Bone marrow smear · 40× oil immersion:
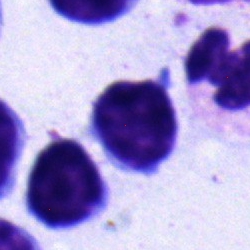Cell type = lymphocyte.